Bone marrow aspirate smear; Pappenheim-stained — 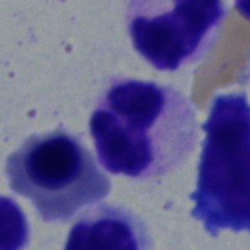

Classification: polymorphonuclear neutrophil.